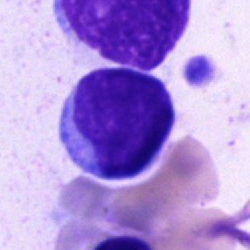 Cell = lymphocyte.